Peripheral blood smear:
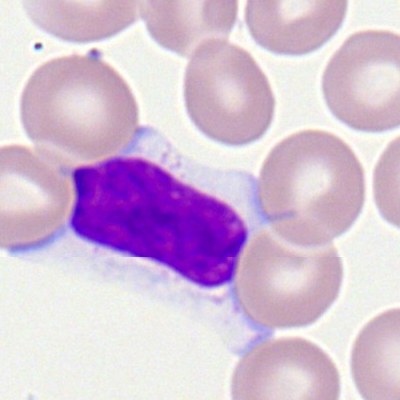Cell type = typical lymphocyte.